250×250. Bone marrow aspirate smear:
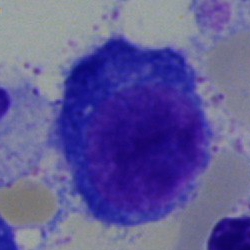 Q: What is shown here?
A: It is a plasma cell.